Bone marrow smear:
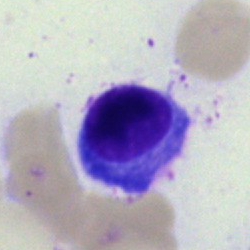 Q: What type of cell is this?
A: A plasmacyte.